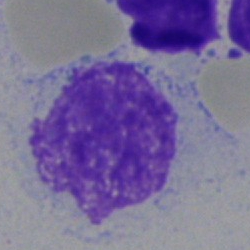
Specimen: bone marrow smear.
Cell: artefact.